Bone marrow aspirate smear
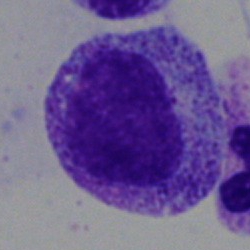Morphological class — myelocyte.